Bone marrow aspirate smear · May-Grünwald-Giemsa/Pappenheim stain: 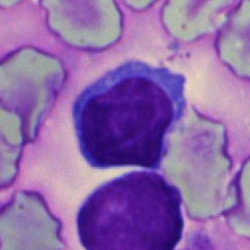{"cell_type": "lymphocyte"}